May-Grünwald-Giemsa stain; bone marrow smear.
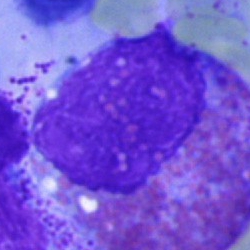 Impression → eosinophil.